Romanowsky stain · peripheral blood smear — 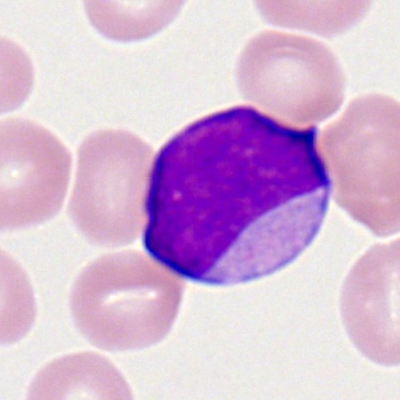
Morphology consistent with a myeloid blast.